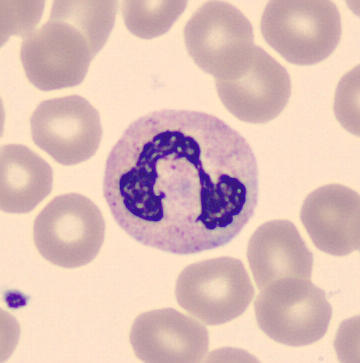

Morphological class = polymorphonuclear neutrophil.

Preparation: Peripheral blood smear. 360×363 px.